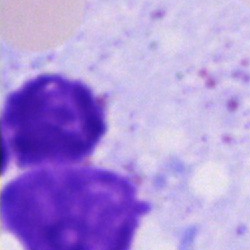 Single-cell crop from a bone marrow smear: artifact.